Bone marrow aspirate smear — 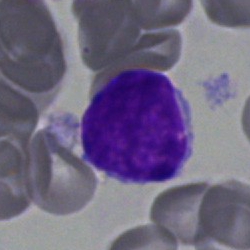 Cell at the center identified as a lymphocyte.